May-Grünwald-Giemsa/Pappenheim stain; bone marrow aspirate smear
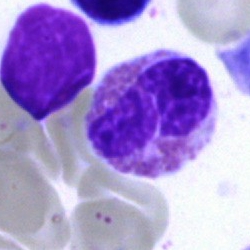 Q: Which cell type is shown here?
A: An eosinophil.